Bone marrow smear
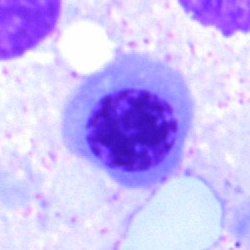

Showing a nucleated red cell.